Brightfield, 100× oil-immersion objective; peripheral blood film.
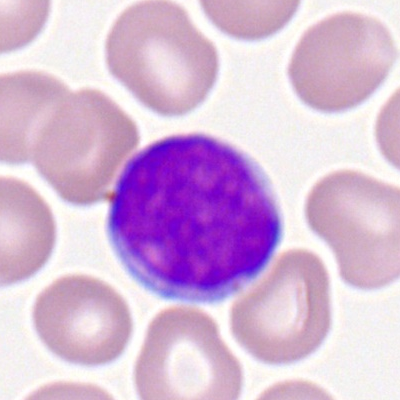 Q: What is shown here?
A: This is a myeloid blast.